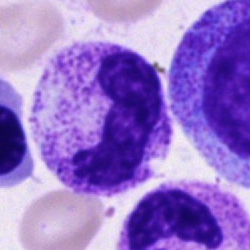
Morphology → band-form neutrophil.